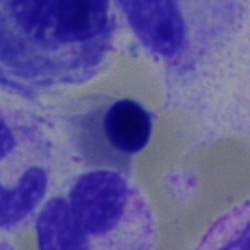The morphological class is nucleated red cell.